Bone marrow smear
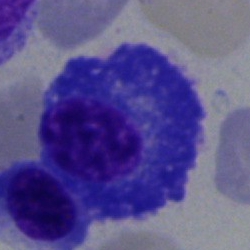

Impression — plasma cell.